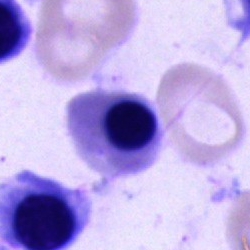Q: Which cell type is shown here?
A: This is an erythroblast.